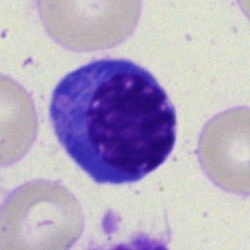Specimen: bone marrow aspirate smear.
Morphological class: erythroblast.
Lineage: erythroid.